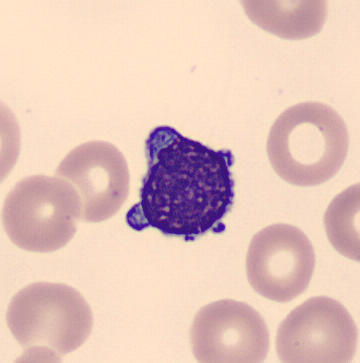

Lymphocyte.